Bone marrow smear.
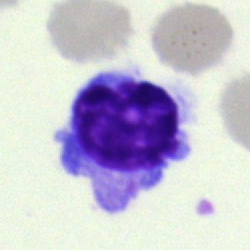

Showing a lymphocyte.